Peripheral blood smear; single-cell crop; M8 digital microscope (Precipoint), 100× oil immersion:
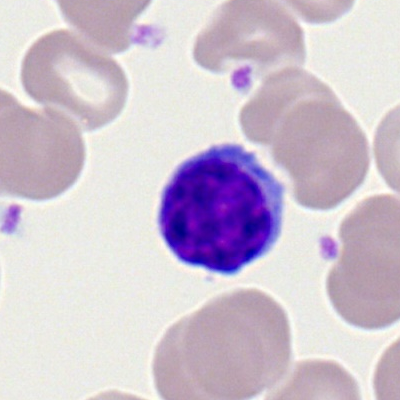Morphological class: lymphocyte.